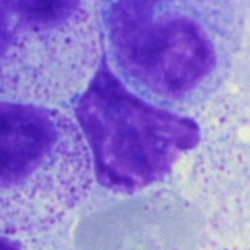{"cell_type": "myelocyte", "lineage": "myeloid"}